Bone marrow aspirate smear.
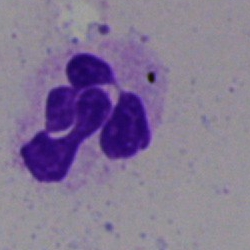
A segmented neutrophil.